400×400; peripheral blood film — 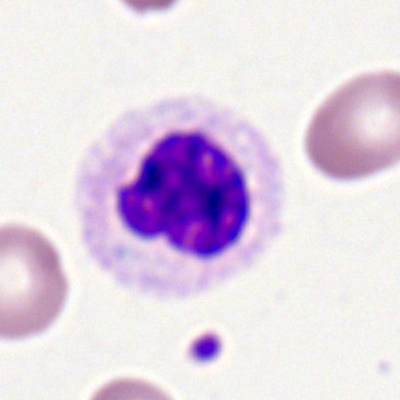
The cell is neutrophil (segmented).